250 by 250 pixels. Bone marrow aspirate smear.
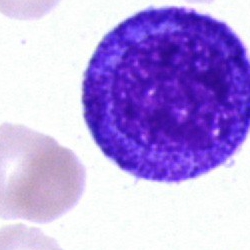Morphology consistent with a promyelocyte.